Bone marrow smear; 40× objective, oil immersion.
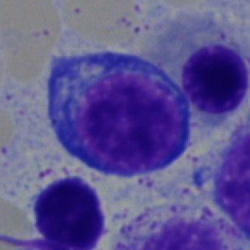
Cell = pronormoblast.